Bone marrow smear:
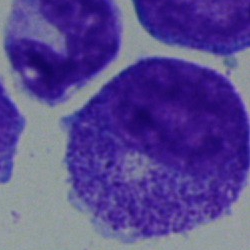 This is a progranulocyte.